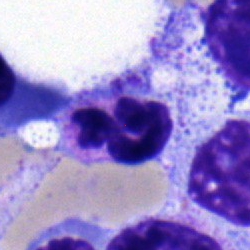
Bone marrow aspirate smear, cell at the center — neutrophil (segmented).